Bone marrow smear:
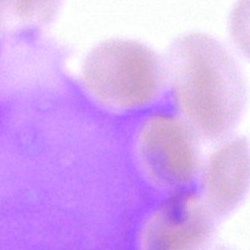The cell shown is an artifact.